Bone marrow aspirate smear — 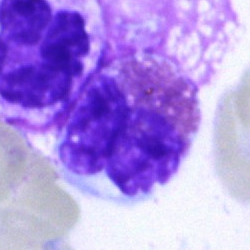 Q: Which cell type is shown here?
A: It is an eosinophilic granulocyte.